Cropped around one cell. Bone marrow smear: 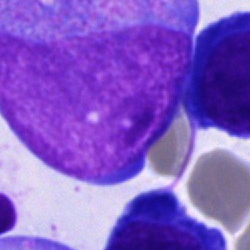
{"cell_type": "blast"}